400×400 px · peripheral blood film: 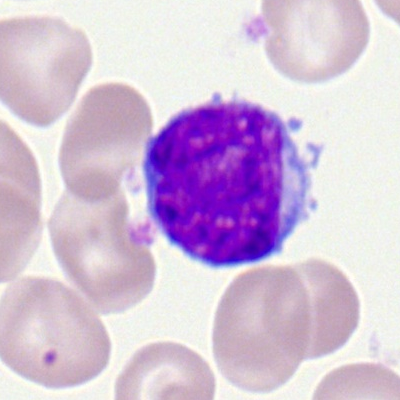Cell = lymphocyte.